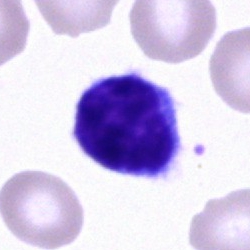Cell at the center identified as a lymphocyte.